Peripheral blood film — 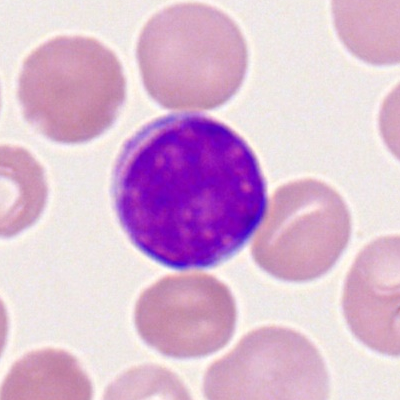
Morphology → lymphocyte.